Brightfield microscopy, 40× oil immersion; bone marrow smear; cell of interest centered in the field — 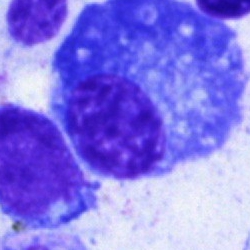
Plasma cell.